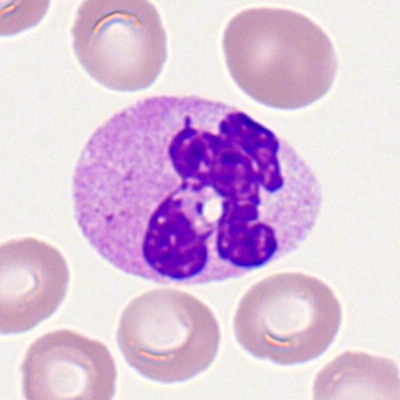
Cell at the center identified as a segmented neutrophil.